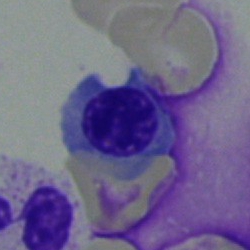{"cell_type": "nucleated red blood cell"}